Bone marrow smear
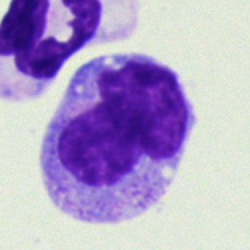

Specimen: bone marrow smear.
Morphological class: monocyte.
Lineage: myeloid.